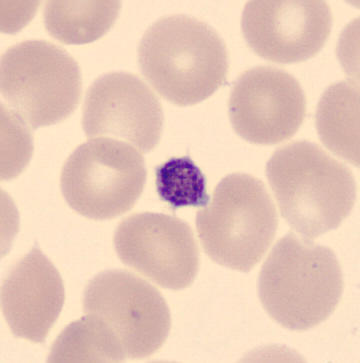

Preparation: Peripheral blood smear. May-Grünwald-Giemsa-stained.

{"cell_type": "platelet (thrombocyte)"}